Cropped around one cell · bone marrow aspirate smear
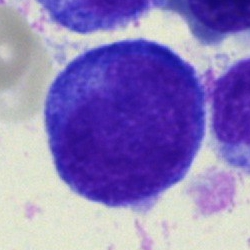

Q: What cell is this?
A: Proerythroblast.